Bone marrow aspirate smear: 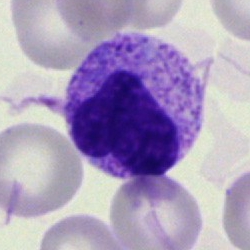Cell at the center identified as a metamyelocyte.